250×250; bone marrow aspirate smear.
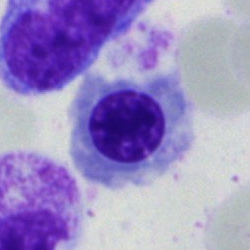
A nucleated red cell.